May-Grünwald-Giemsa stain. Bone marrow aspirate smear
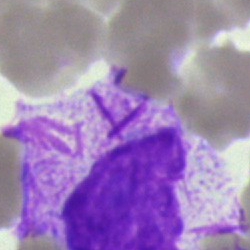

A faggot cell.